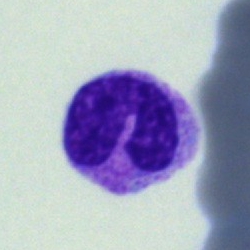Classification — band-form neutrophil.